May-Grünwald-Giemsa/Pappenheim stain; bone marrow smear
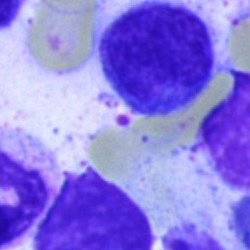 Morphology → lymphocyte.